May-Grünwald-Giemsa stain · bone marrow smear.
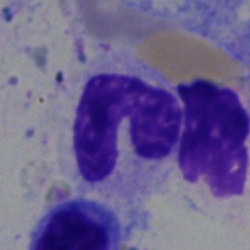

The cell shown is a segmented neutrophil.